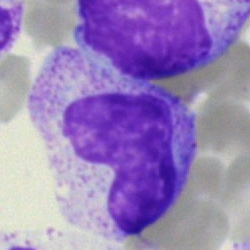 A band neutrophil on a bone marrow smear.